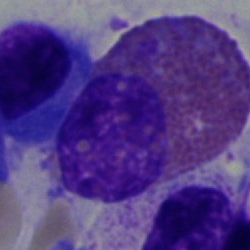 Bone marrow smear showing an eosinophilic granulocyte.